Bone marrow aspirate smear — 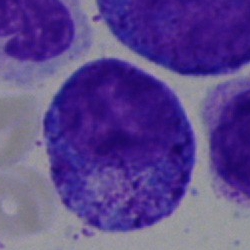
The cell shown is a progranulocyte.